Peripheral blood film. 360×363 — 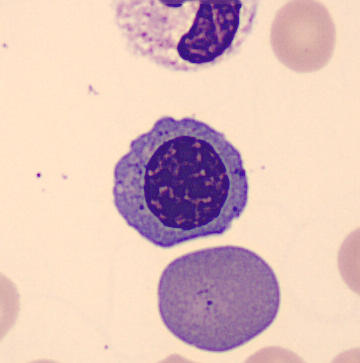

Cell type = nucleated red blood cell.